May-Grünwald-Giemsa stain. Single-cell crop. Bone marrow aspirate smear
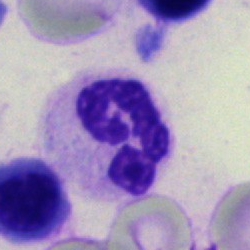
The cell is polymorphonuclear neutrophil.